Field centered on one cell · image size 360×363 · peripheral blood smear.
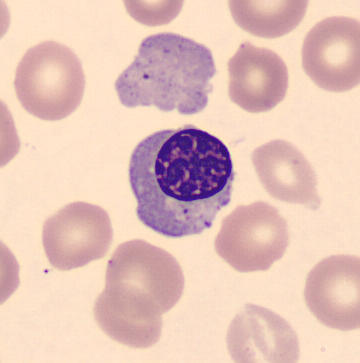

Classification — normoblast.